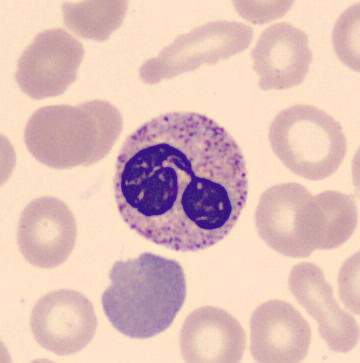 Cell at the center identified as a polymorphonuclear neutrophil.
Single-cell crop. Peripheral blood film.